Bone marrow smear:
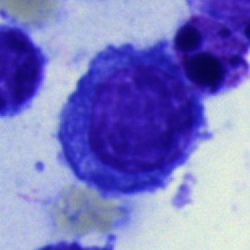Q: Which cell type is shown here?
A: Normoblast.